Cropped around one cell · bone marrow aspirate smear — 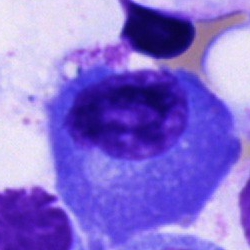
The cell shown is a plasmacyte.